M8 digital microscope (Precipoint), 100× oil immersion; Romanowsky-stained; peripheral blood film: 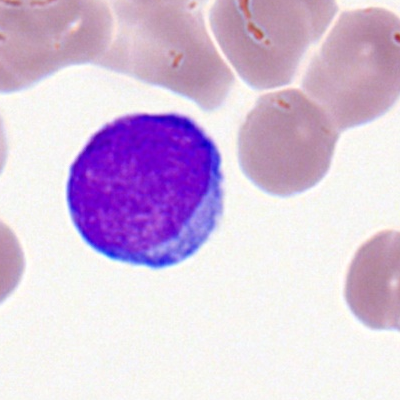Classification: myeloid blast.